Bone marrow smear
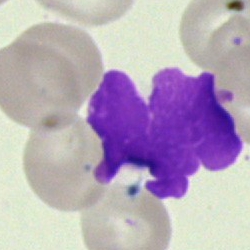 An artifact.